40× oil immersion; 250×250; bone marrow smear
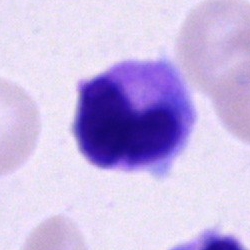

Showing a segmented neutrophil.